40× objective, oil immersion. Bone marrow smear. MGG-stained
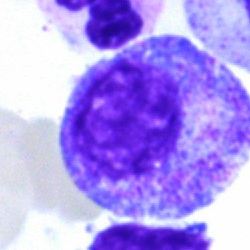Cell at the center identified as a myelocyte.